40× oil immersion. Bone marrow smear: 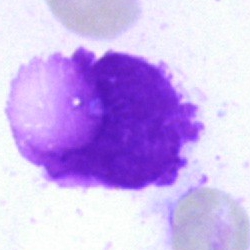
Morphology — artefact.